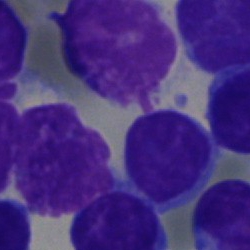 Cell at the center identified as a lymphocyte.